Cell of interest centered in the field; bone marrow smear:
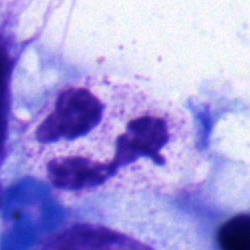 Q: What is the morphological classification of this cell?
A: A polymorphonuclear neutrophil.